Bone marrow aspirate smear: 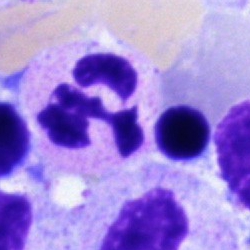
Classification — neutrophil (segmented).